Brightfield, 40× oil-immersion objective. Single-cell crop. Bone marrow smear:
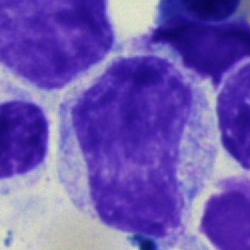

Cell type = myelocyte.